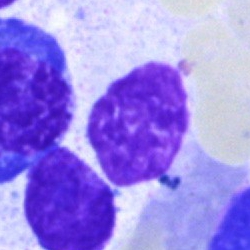Q: What is shown here?
A: Artifact.